40× oil immersion · bone marrow aspirate smear · 250×250: 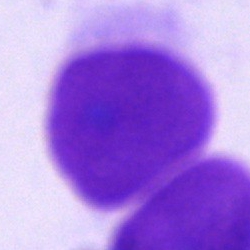
An artefact.